MGG-stained. Bone marrow aspirate smear — 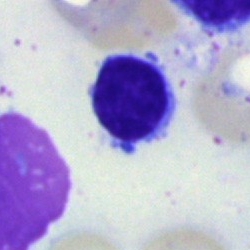
Showing a lymphocyte.